Bone marrow smear — 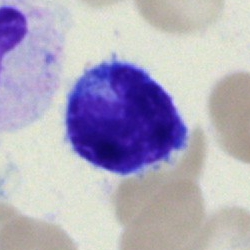

Impression → lymphocyte.